Bone marrow smear: 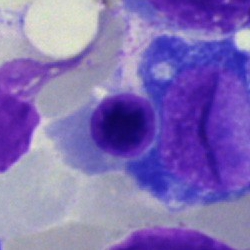

Morphological class — nucleated red blood cell.